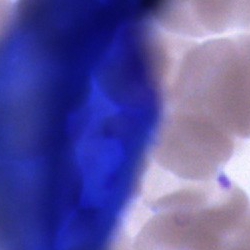

Morphology — artefact.